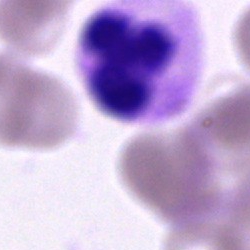 Unidentifiable cell.